May-Grünwald-Giemsa stain · bone marrow smear
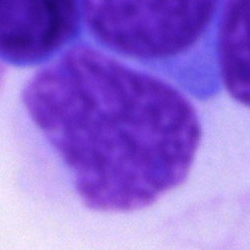

Cell at the center identified as an artefact.